Field centered on one cell. Peripheral blood smear. 360 by 363 pixels:
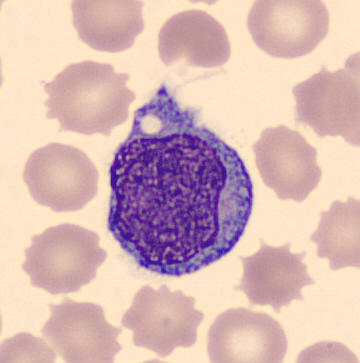
Cell at the center identified as a monocyte.